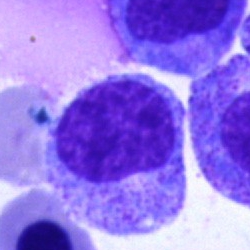 Morphological class: myelocyte.